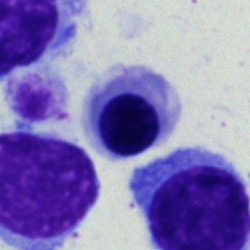Q: What cell is this?
A: Nucleated red blood cell.